Bone marrow aspirate smear:
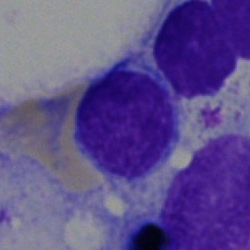
Specimen: bone marrow aspirate smear.
Cell type: lymphocyte.